Bone marrow smear: 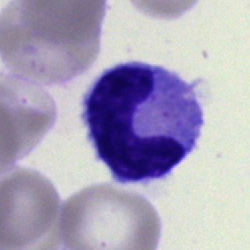Impression — band neutrophil.